Single-cell crop. Bone marrow smear
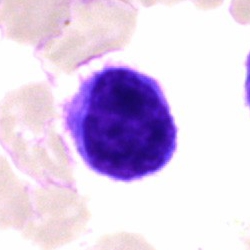

Morphology → lymphocyte.